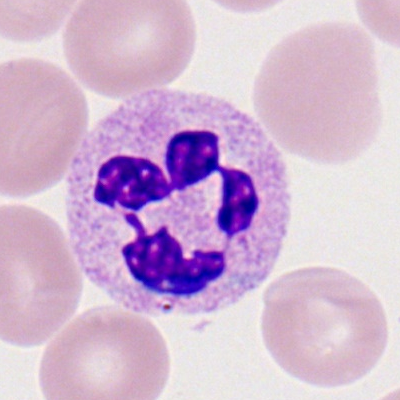A neutrophil (segmented).